40× objective, oil immersion · bone marrow aspirate smear
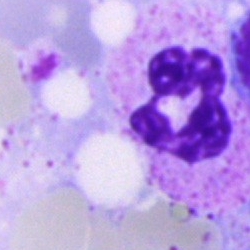
The cell shown is a segmented neutrophil.